Bone marrow aspirate smear:
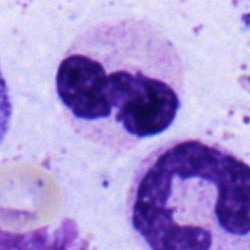

Q: Which cell type is shown here?
A: A neutrophil (segmented).